Bone marrow aspirate smear · May-Grünwald-Giemsa stain: 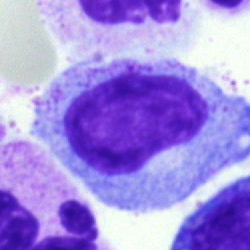

Impression — promyelocyte.